Bone marrow aspirate smear — 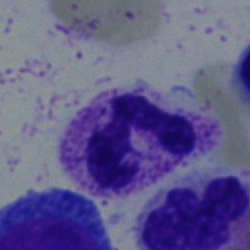 Impression — segmented neutrophil.